Bone marrow aspirate smear.
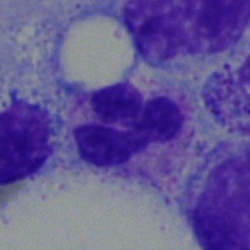Morphology — neutrophil (segmented).